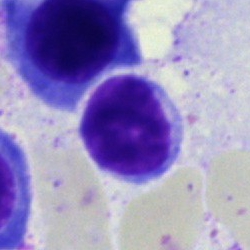
{"cell_type": "lymphocyte", "lineage": "lymphoid"}